250 by 250 pixels. Bone marrow aspirate smear. 40× oil immersion:
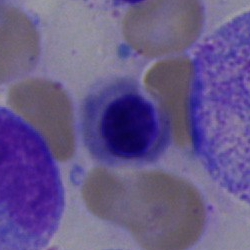 Q: What is the morphological classification of this cell?
A: It is an erythroblast.